Bone marrow smear
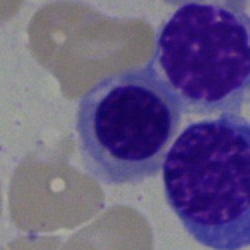 Morphology consistent with a nucleated red blood cell.